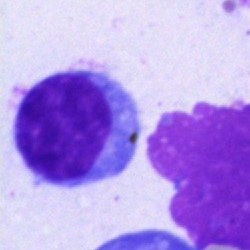
Single-cell crop from a bone marrow smear: lymphocyte.